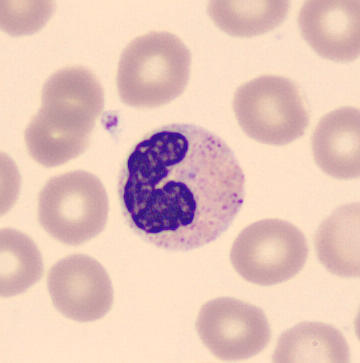
Q: Which cell type is shown here?
A: Stab cell.

Acquisition: Peripheral blood smear.